Bone marrow smear. Cropped around one cell
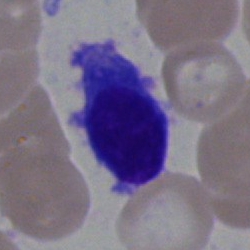 Classification = plasmacyte.